Bone marrow smear · brightfield microscopy, 40× oil immersion · cell of interest centered in the field.
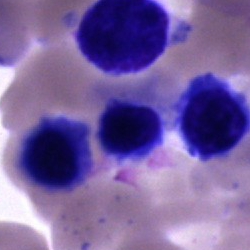
Q: What type of cell is this?
A: An unidentifiable cell.